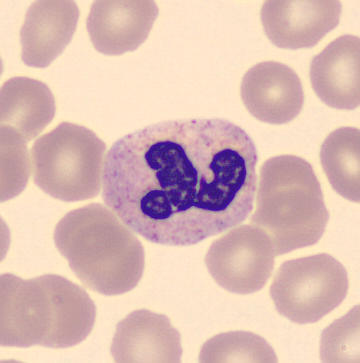

From a peripheral blood smear: a segmented neutrophil.